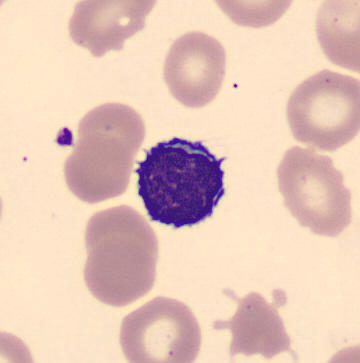Preparation: Peripheral blood film.
Showing a lymphocyte.